Peripheral blood film.
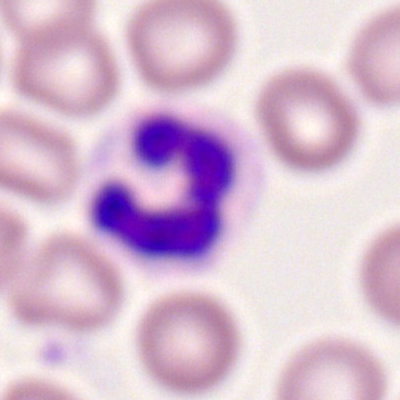
Classification — segmented neutrophil.